Bone marrow smear
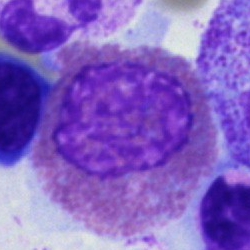
Specimen: bone marrow aspirate smear.
Cell type: eosinophil.